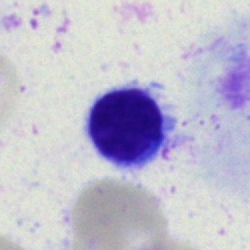
The cell type is lymphocyte.